Brightfield microscopy, 40× oil immersion; bone marrow aspirate smear; 250 by 250 pixels:
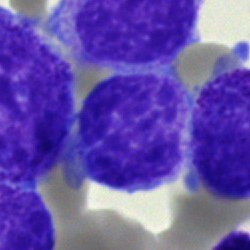

Cell at the center identified as a myelocyte.